Bone marrow smear · 40× objective, oil immersion.
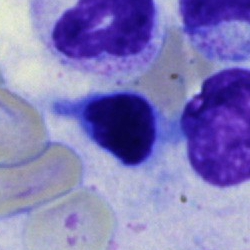 The cell shown is a normoblast.